Bone marrow smear.
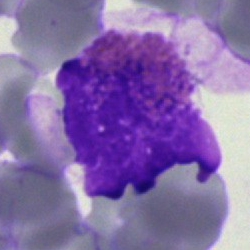
Q: Which cell type is shown here?
A: This is an eosinophil.